Brightfield microscopy, 40× oil immersion. Bone marrow smear.
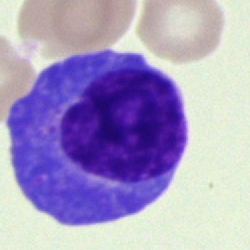 Impression → plasmacyte.